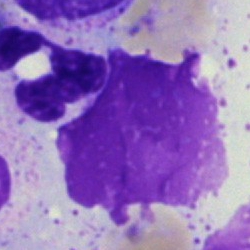 This is an artefact.